Bone marrow aspirate smear:
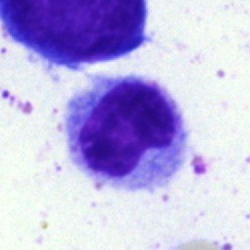

Q: What type of cell is this?
A: A monocyte.